Bone marrow smear; cell of interest centered in the field; 250 by 250 pixels.
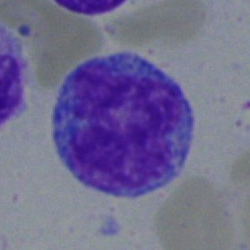 Cell at the center identified as a monocyte.